Cell of interest centered in the field. 400×400 px. Peripheral blood film
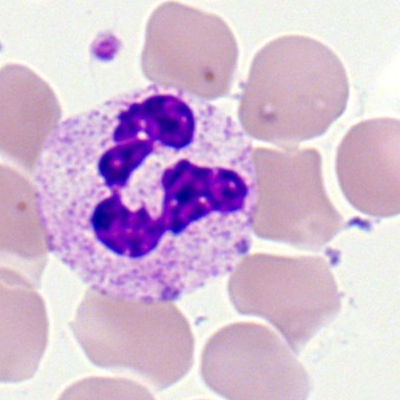

Morphological class = polymorphonuclear neutrophil.